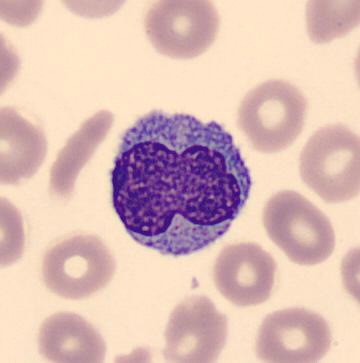

Cell = monocyte.